Bone marrow smear. Cropped around one cell.
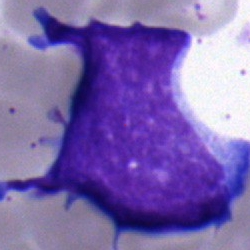

Morphology consistent with a blast.